Cropped around one cell; bone marrow smear; brightfield, 40× oil-immersion objective:
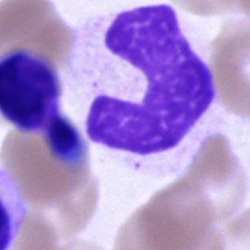Unidentifiable cell.